Bone marrow aspirate smear.
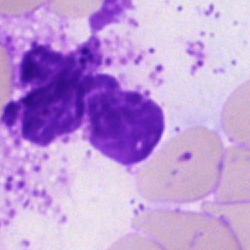

Classification — artifact.